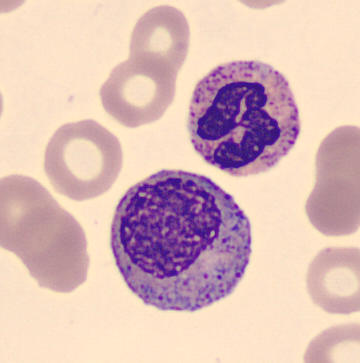 Image: Single-cell crop. Peripheral blood smear.
The cell shown is a myelocyte.